MGG-stained; bone marrow aspirate smear — 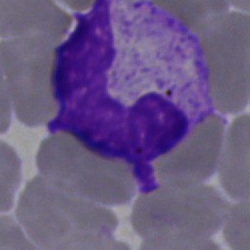
Q: Identify the cell.
A: This is a band neutrophil.